Brightfield, 40× oil-immersion objective · bone marrow smear · single-cell crop: 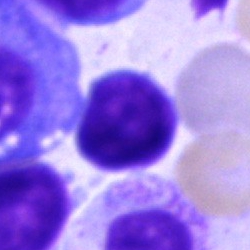 The cell shown is a lymphocyte.